Bone marrow aspirate smear
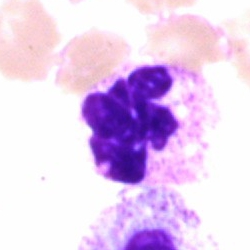The cell shown is a segmented neutrophil.